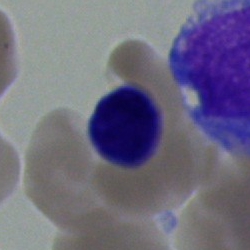 Classification = lymphocyte.